Cropped around one cell · bone marrow aspirate smear.
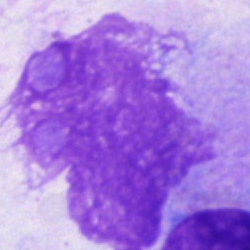 Morphology consistent with an artefact.